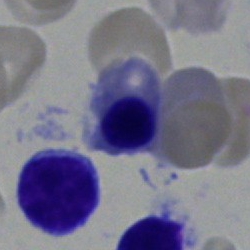A nucleated red blood cell.